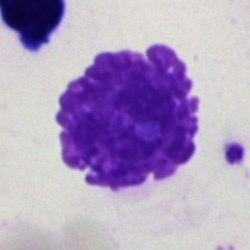

Cell type = artifact.